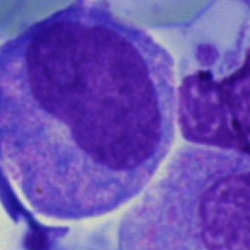Showing a promyelocyte.